Bone marrow aspirate smear; 250×250 px.
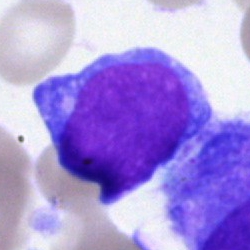

Cell = blast cell.